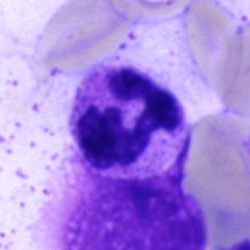
This is a polymorphonuclear neutrophil.